Bone marrow smear:
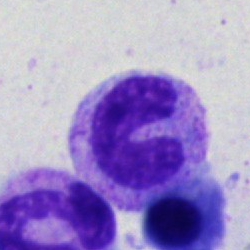 Band-form neutrophil.